Bone marrow aspirate smear
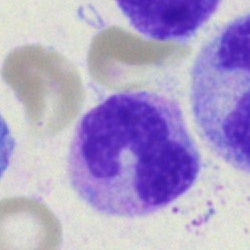
This is a band neutrophil.